Bone marrow smear: 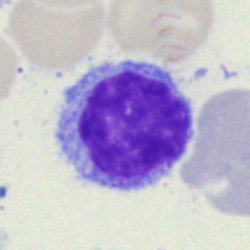 Morphology → lymphocyte.